Bone marrow smear; MGG-stained
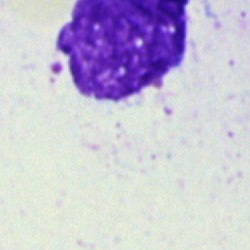Specimen: bone marrow aspirate smear.
Cell type: artefact.